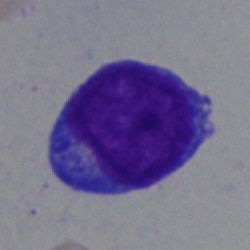 Cell type = blast.